Bone marrow smear.
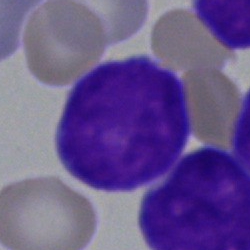

Cell type = blast.